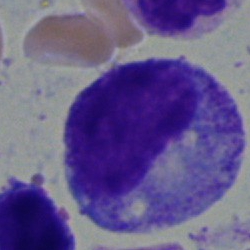
Q: Identify the cell.
A: A myelocyte.